May-Grünwald-Giemsa-stained; peripheral blood smear.
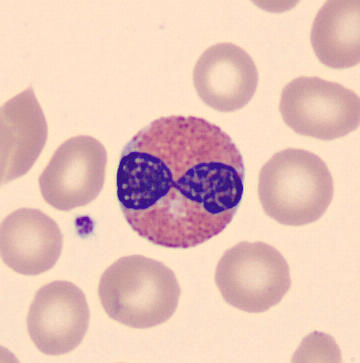 Morphology consistent with an eosinophil.